Cell of interest centered in the field · Pappenheim-stained · bone marrow aspirate smear — 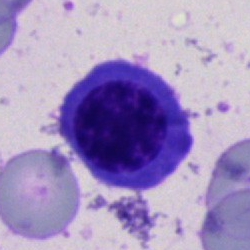

Morphology — nucleated red blood cell.